Bone marrow smear:
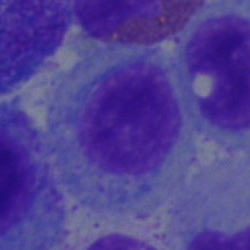 Specimen: bone marrow smear.
Morphological class: myelocyte.
Lineage: myeloid.